Bone marrow smear.
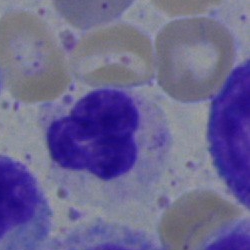Specimen: bone marrow smear.
Morphological class: segmented neutrophil.
Lineage: myeloid.